Bone marrow smear
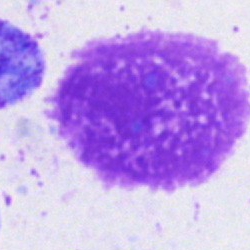An artefact.